May-Grünwald-Giemsa stain. Bone marrow aspirate smear. Image size 250×250 — 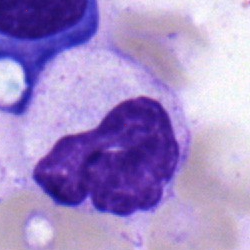 Specimen: bone marrow aspirate smear.
Cell: monocyte.